Peripheral blood film. Cropped around one cell.
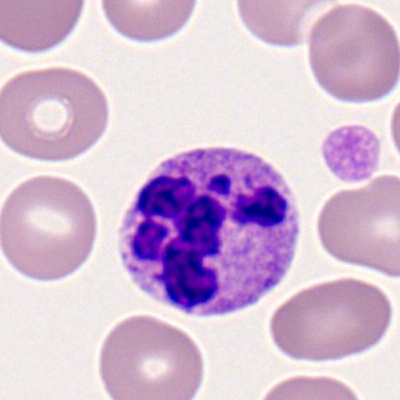Q: What type of cell is this?
A: Polymorphonuclear neutrophil.